May-Grünwald-Giemsa stain; bone marrow smear: 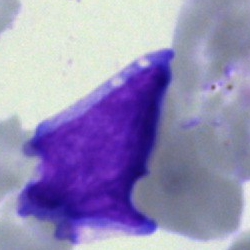 Blast cell.